Bone marrow smear: 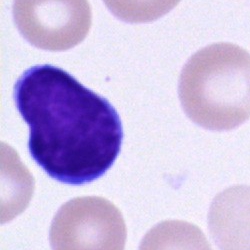 Morphology consistent with a lymphocyte.